Bone marrow smear. 250 by 250 pixels. May-Grünwald-Giemsa/Pappenheim stain:
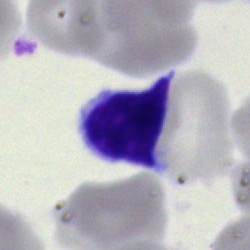

Cell type — lymphocyte.